Single-cell crop · bone marrow smear:
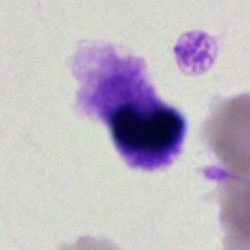Q: What is shown here?
A: It is an artefact.